Peripheral blood smear; cropped around one cell — 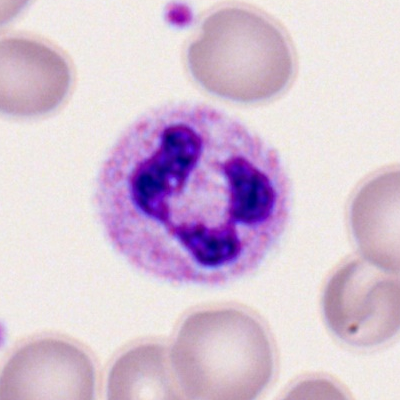
Cell = polymorphonuclear neutrophil.